Bone marrow aspirate smear; cropped around one cell.
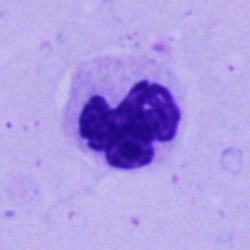 Classification — segmented neutrophil.